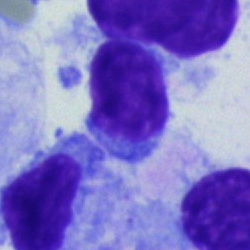

{"cell_type": "lymphocyte"}